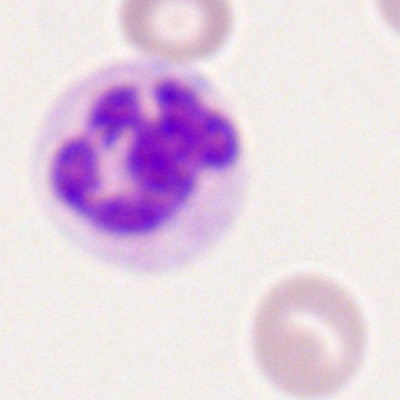
Q: What cell is this?
A: It is a polymorphonuclear neutrophil.